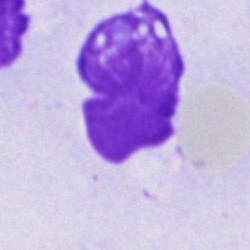 Artifact.